Peripheral blood smear · MGG stain — 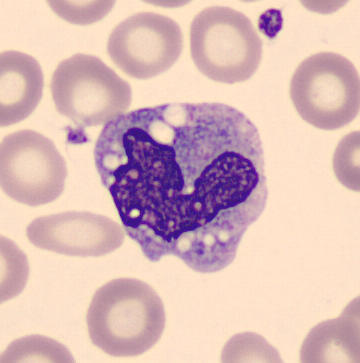 Monocyte.